Pappenheim-stained. Bone marrow smear:
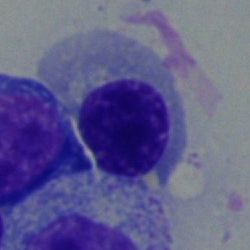

Morphology — erythroblast.